Bone marrow smear; 40× oil immersion; single-cell crop.
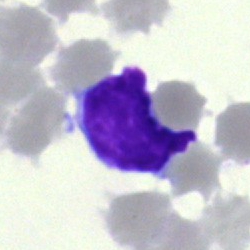Cell at the center identified as a lymphocyte.